250×250 px. Bone marrow aspirate smear
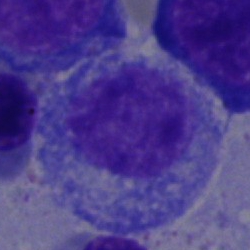

A promyelocyte.